Bone marrow aspirate smear
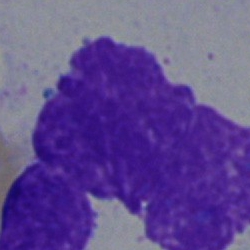

Showing an artefact.